40× objective, oil immersion · Pappenheim-stained · bone marrow aspirate smear
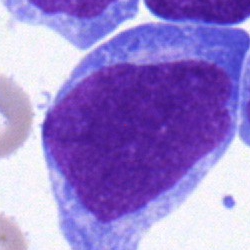Q: What is shown here?
A: A blast.